Bone marrow aspirate smear:
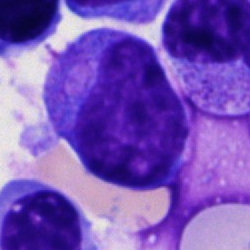 Showing a blast cell.